Bone marrow aspirate smear — 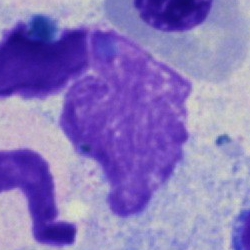

Morphological class = artifact.